Bone marrow smear
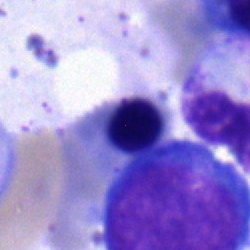

An erythroblast.